Bone marrow smear; MGG-stained
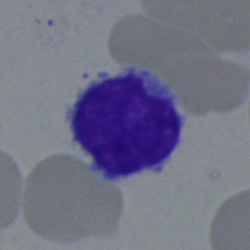Morphology consistent with a lymphocyte.